40× oil immersion · cell of interest centered in the field · bone marrow aspirate smear
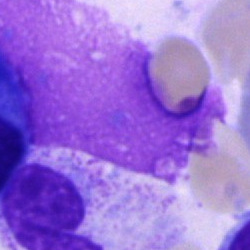 Cell at the center identified as an artifact.